Bone marrow aspirate smear
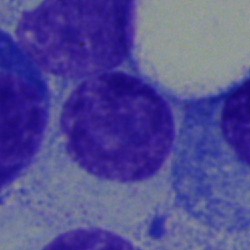

A plasma cell.